Bone marrow aspirate smear — 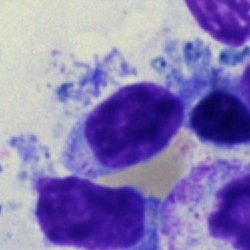
{"cell_type": "lymphocyte"}